Bone marrow aspirate smear: 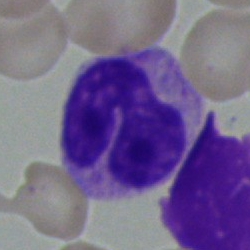

Morphology — band-form neutrophil.